Bone marrow smear; MGG-stained; brightfield, 40× oil-immersion objective:
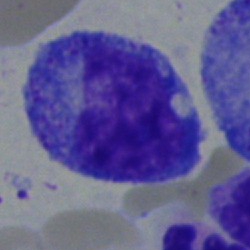Q: What cell is this?
A: A myelocyte.